Bone marrow aspirate smear: 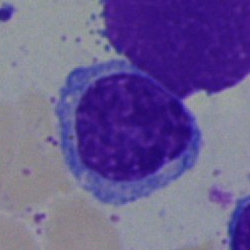Morphology — lymphocyte.